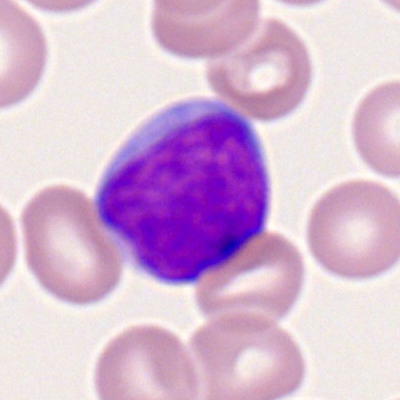

Classification — myeloid blast.